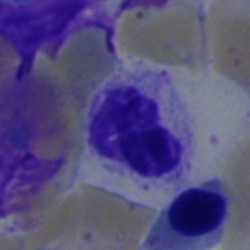

Q: What cell is this?
A: Neutrophil (segmented).